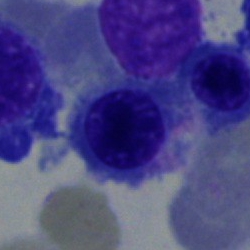

Single-cell crop from a bone marrow smear: nucleated red blood cell.